Cropped around one cell; bone marrow smear; Pappenheim-stained
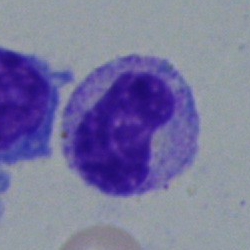
Cell = metamyelocyte.